May-Grünwald-Giemsa stain; bone marrow smear — 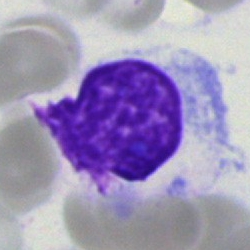 Artifact.